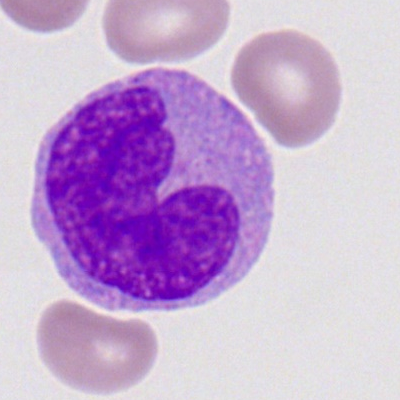

The cell is myeloblast.